Bone marrow smear:
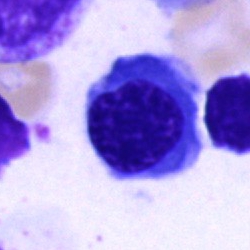This is a nucleated red cell.